Bone marrow smear — 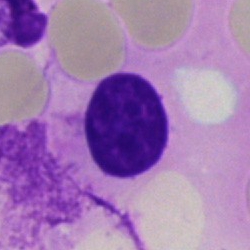Cell type = artefact.